40× objective, oil immersion; bone marrow smear.
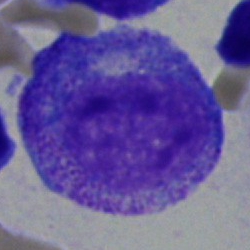

Classification = progranulocyte.